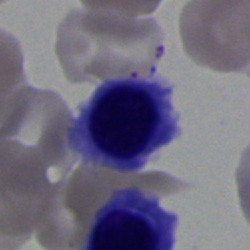Q: What is shown here?
A: It is a nucleated red blood cell.